Bone marrow aspirate smear — 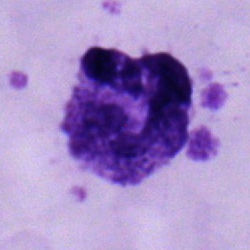 Morphology — polymorphonuclear neutrophil.